Bone marrow smear; cell of interest centered in the field:
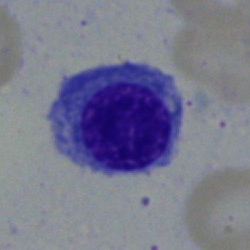

Cell type: nucleated red blood cell.